250×250; bone marrow aspirate smear; 40× oil immersion.
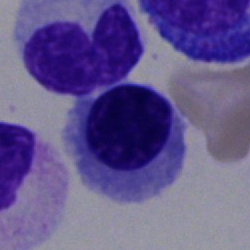 Cell type: nucleated red blood cell.